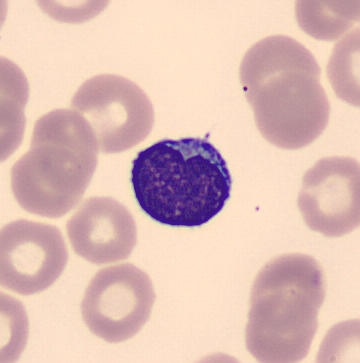A lymphocyte. 360 by 363 pixels; peripheral blood film; cropped around one cell.